Bone marrow aspirate smear; May-Grünwald-Giemsa/Pappenheim stain.
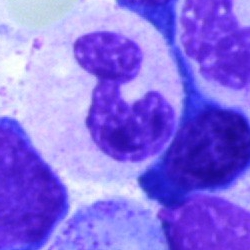Morphology consistent with a neutrophil (segmented).